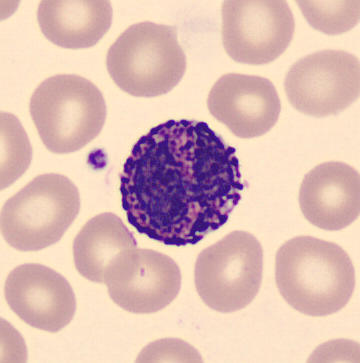A basophil.